Bone marrow smear
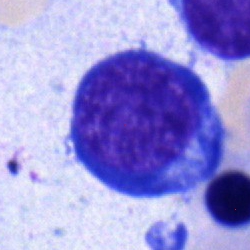An erythroblast.